Bone marrow smear · 40× oil immersion.
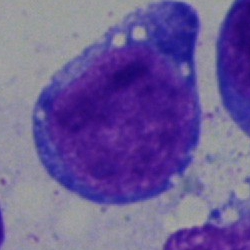

Q: What is shown here?
A: It is a blast.